Peripheral blood smear.
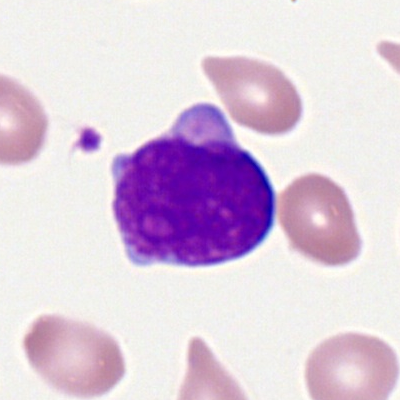

Specimen: peripheral blood film.
Classification: myeloid blast.